MGG-stained; bone marrow smear.
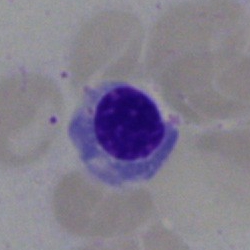

{"cell_type": "normoblast"}